Peripheral blood smear
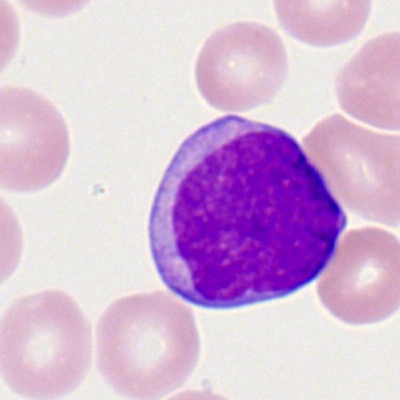 Morphology consistent with a myeloblast.